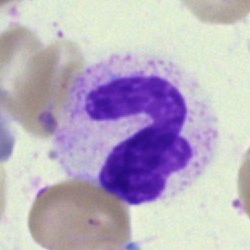

Classification = polymorphonuclear neutrophil.